250×250 px. Bone marrow smear.
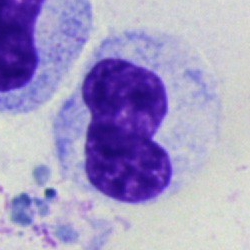

Q: What type of cell is this?
A: A neutrophil (band).